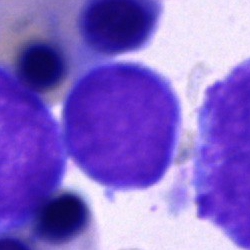 Morphology → blast.